Brightfield, 40× oil-immersion objective. Bone marrow smear. Field centered on one cell — 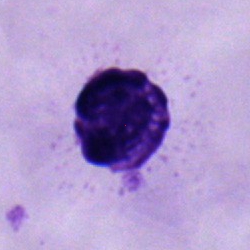

Classification = lymphocyte.